Brightfield microscopy, 40× oil immersion · bone marrow smear — 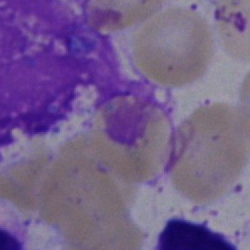

The cell type is artefact.